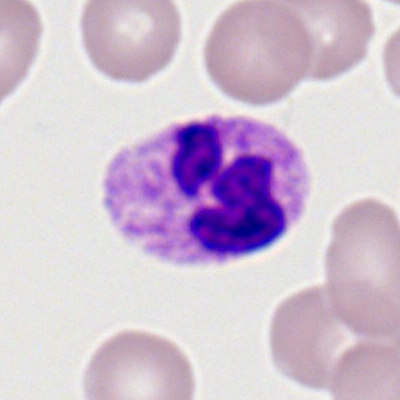
Morphology — polymorphonuclear neutrophil.